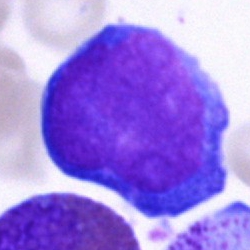

Morphology consistent with a pronormoblast.